Bone marrow aspirate smear:
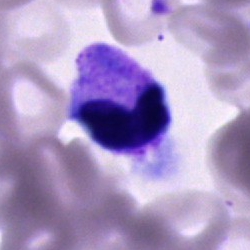Morphology — unidentifiable cell.